Bone marrow smear. Field centered on one cell:
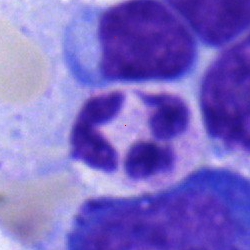

The cell type is segmented neutrophil.